Bone marrow smear.
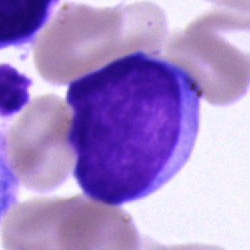Blast cell.